40× objective, oil immersion · bone marrow aspirate smear.
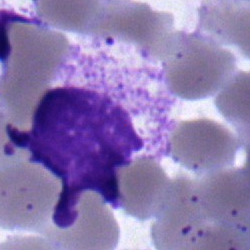

Cell at the center identified as a segmented neutrophil.